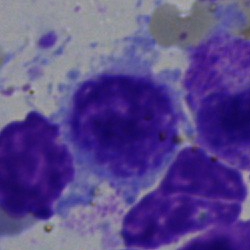 The cell is artefact.